Bone marrow aspirate smear — 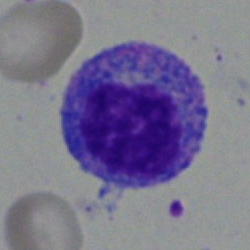

Specimen: bone marrow aspirate smear.
Cell type: myelocyte.
Lineage: myeloid.